Bone marrow smear. Single-cell crop — 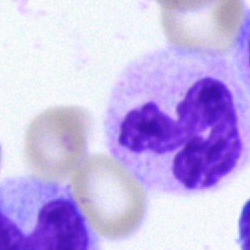Cell at the center identified as a segmented neutrophil.